Pappenheim-stained. Bone marrow smear:
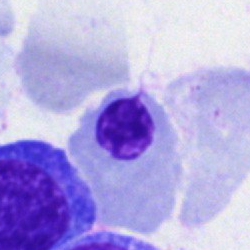 Morphological class — nucleated red blood cell.